Bone marrow aspirate smear:
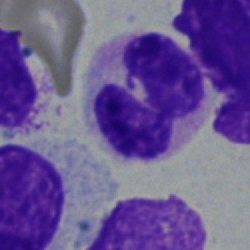Classification — neutrophil (segmented).